Bone marrow aspirate smear · brightfield microscopy, 40× oil immersion
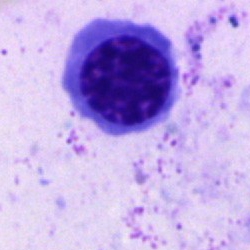 Morphology → normoblast.